Bone marrow aspirate smear; 40× objective, oil immersion
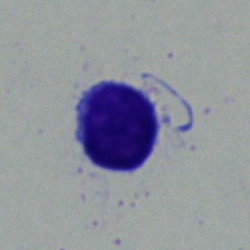
Q: What cell is this?
A: A lymphocyte.